Brightfield microscopy, 40× oil immersion. May-Grünwald-Giemsa/Pappenheim stain. Bone marrow smear — 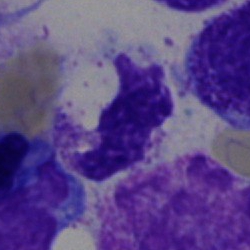
Specimen: bone marrow aspirate smear.
Morphological class: neutrophil (segmented).
Lineage: myeloid.